Bone marrow smear: 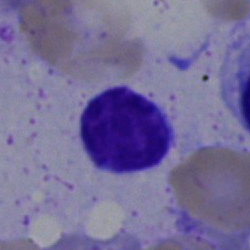
Morphology consistent with a lymphocyte.